Bone marrow aspirate smear — 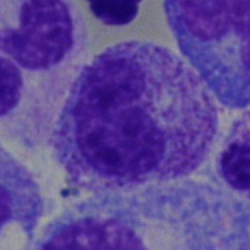Q: What cell is this?
A: It is a metamyelocyte.